Pappenheim-stained. Brightfield, 40× oil-immersion objective. Bone marrow aspirate smear
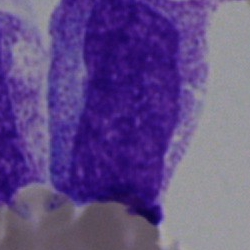 Showing a myelocyte.